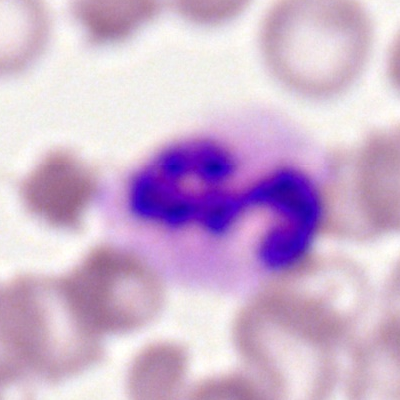Q: What type of cell is this?
A: It is a segmented neutrophil.